Bone marrow smear · Pappenheim-stained — 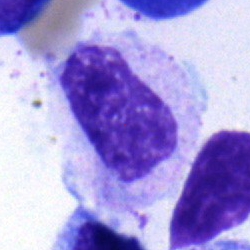

The cell shown is a metamyelocyte.